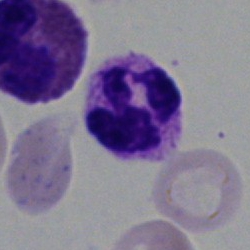Impression — polymorphonuclear neutrophil.